Cell of interest centered in the field · peripheral blood film — 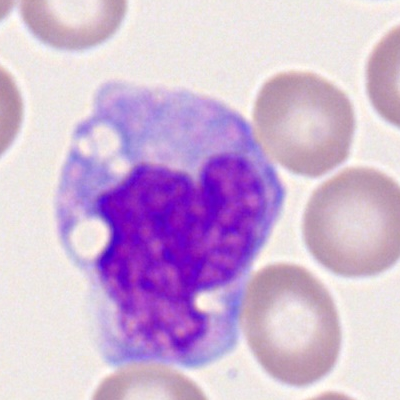Q: What type of cell is this?
A: This is a monocyte.